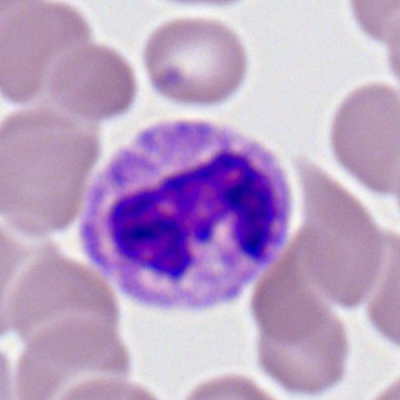 Cell type: neutrophil (segmented).